250 by 250 pixels. Bone marrow aspirate smear — 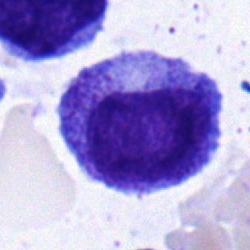
Specimen: bone marrow aspirate smear.
Cell: myelocyte.
Lineage: myeloid.